Bone marrow smear.
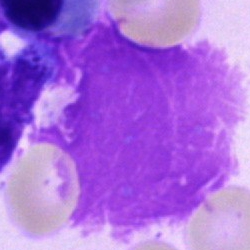
This is an artifact.